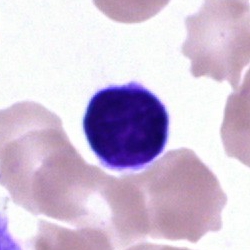
{"cell_type": "lymphocyte"}